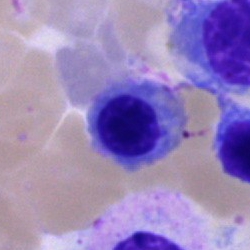Cell type — erythroblast.